250 by 250 pixels · bone marrow aspirate smear · May-Grünwald-Giemsa stain — 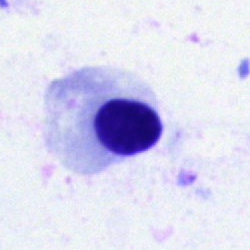

Q: Identify the cell.
A: Normoblast.